250 by 250 pixels. Bone marrow smear. 40× objective, oil immersion
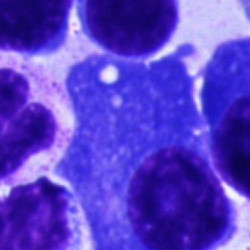Cell: plasma cell.